Bone marrow smear — 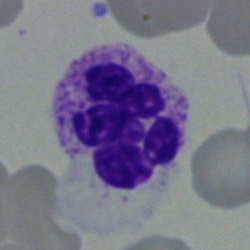
The cell is segmented neutrophil.